Bone marrow aspirate smear: 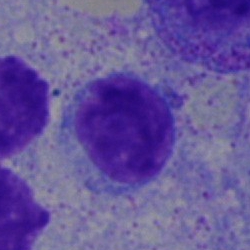 The cell is lymphocyte.